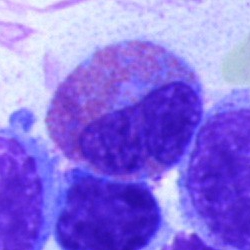

Morphological class — eosinophil.